Bone marrow aspirate smear — 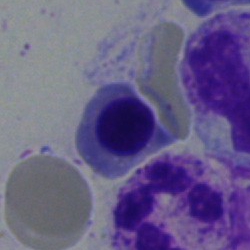

Classification = normoblast.